Bone marrow smear: 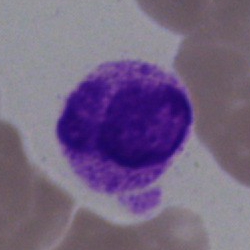
Showing an artefact.